Brightfield, 40× oil-immersion objective; bone marrow smear:
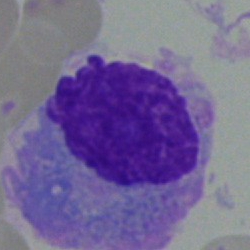Morphology consistent with a plasma cell.